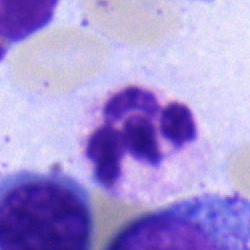 Specimen: bone marrow smear.
Cell: segmented neutrophil.
Lineage: myeloid.